Bone marrow smear; single-cell crop
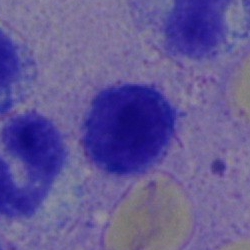 The morphological class is lymphocyte.